Bone marrow aspirate smear.
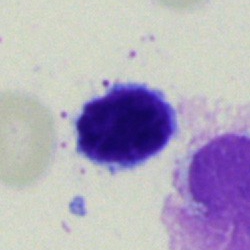A lymphocyte.